Bone marrow smear.
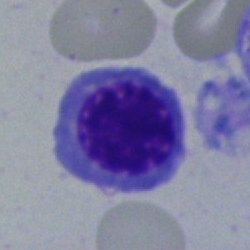

Cell = erythroblast.